Bone marrow smear: 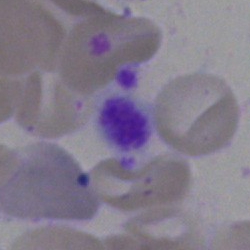 An artifact.